40× objective, oil immersion; bone marrow smear.
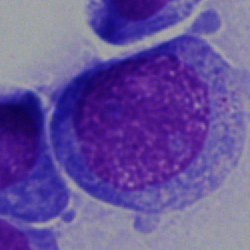Cell — blast.